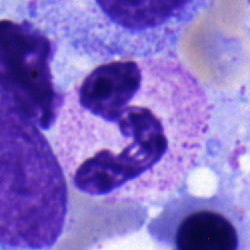

Specimen: bone marrow smear.
Classification: polymorphonuclear neutrophil.